Bone marrow smear:
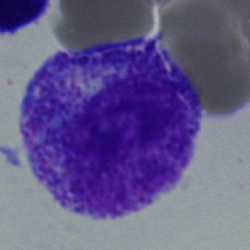

Specimen: bone marrow smear.
Cell type: progranulocyte.
Lineage: myeloid.